Bone marrow aspirate smear: 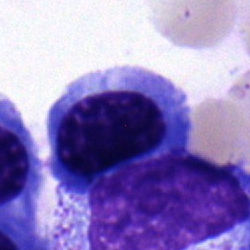
{"cell_type": "erythroblast", "lineage": "erythroid"}